Romanowsky-type stain · peripheral blood smear · cropped around one cell
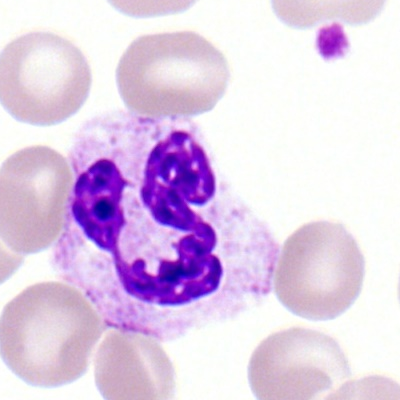
The classification is neutrophil (segmented).